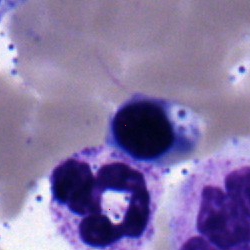 Single-cell crop from a bone marrow smear: normoblast.